40× oil immersion. Bone marrow smear: 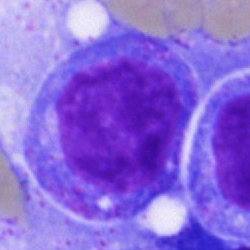A progranulocyte.